250×250 px; bone marrow smear: 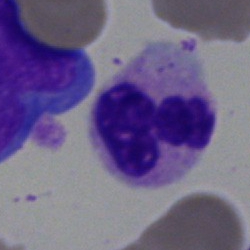

Impression → neutrophil (segmented).